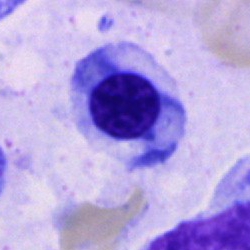 Q: What type of cell is this?
A: This is a normoblast.